Bone marrow smear; Pappenheim-stained — 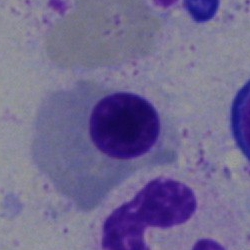Nucleated red cell.